Bone marrow smear. 250×250 px.
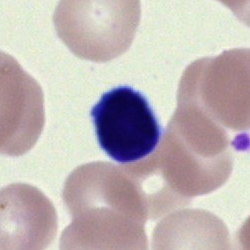
Impression — lymphocyte.